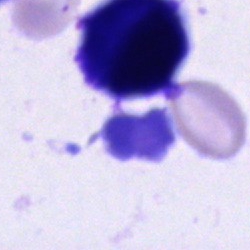Specimen: bone marrow smear.
Classification: unidentifiable cell.